MGG-stained · bone marrow smear
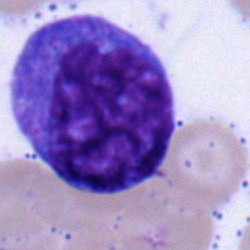Morphology consistent with a blast cell.